Bone marrow smear; cropped around one cell
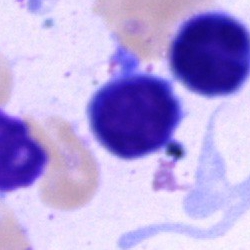The classification is lymphocyte.